May-Grünwald-Giemsa stain · image size 250×250 · bone marrow aspirate smear
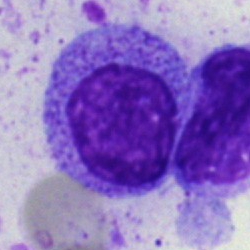
Specimen: bone marrow smear.
Cell: myelocyte.
Lineage: myeloid.